Bone marrow aspirate smear:
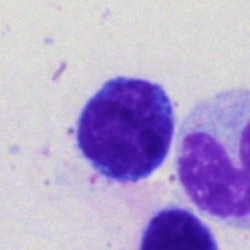Impression — plasma cell.